Bone marrow smear — 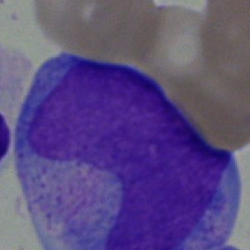 Morphological class — blast cell.